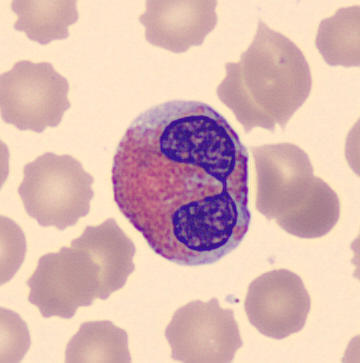An eosinophil. Acquisition: May-Grünwald-Giemsa-stained · peripheral blood film.